Bone marrow aspirate smear — 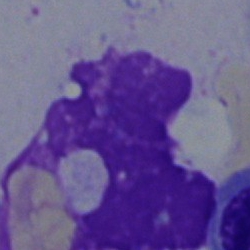 Showing an artifact.